Bone marrow aspirate smear — 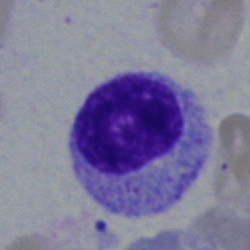

{"cell_type": "myelocyte", "lineage": "myeloid"}